Pappenheim-stained · 40× oil immersion · bone marrow aspirate smear.
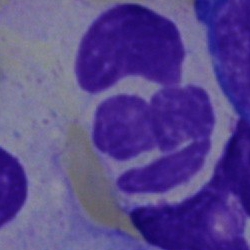 Showing a neutrophil (segmented).